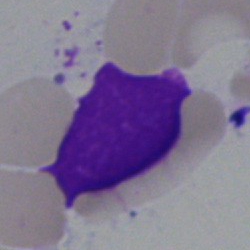

The cell shown is an artifact.